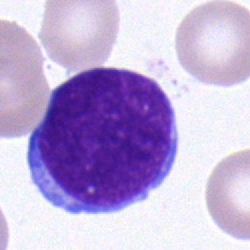
This is a blast.